40× oil immersion; bone marrow aspirate smear; MGG-stained.
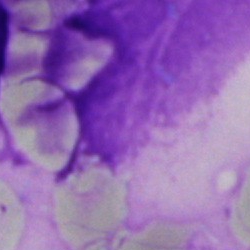

The cell shown is an artifact.